250×250 px · bone marrow smear
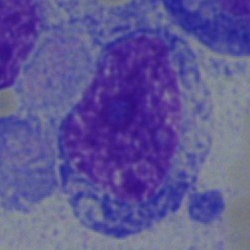The morphological class is blast.